250 by 250 pixels. Bone marrow aspirate smear.
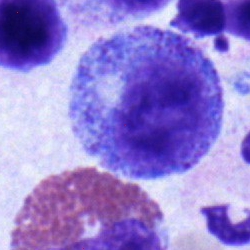 Cell at the center identified as a promyelocyte.